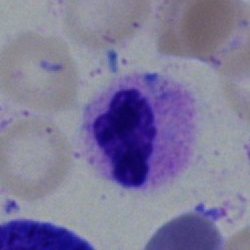
The classification is segmented neutrophil.